Bone marrow smear: 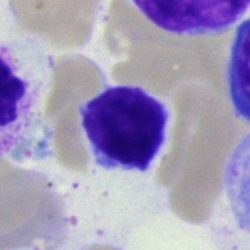Cell at the center identified as a lymphocyte.